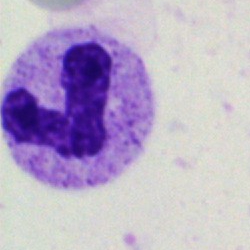

Impression — neutrophil (segmented).